Bone marrow aspirate smear. Single-cell crop.
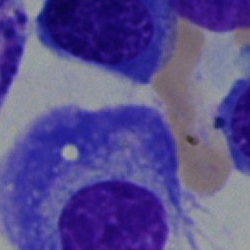Q: Identify the cell.
A: A plasma cell.